Bone marrow aspirate smear — 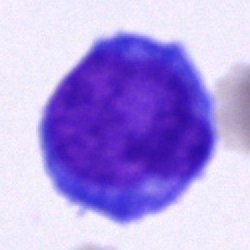Blast cell.